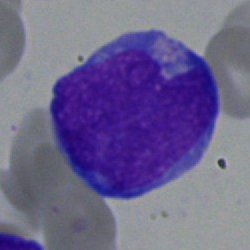Morphological class — blast.